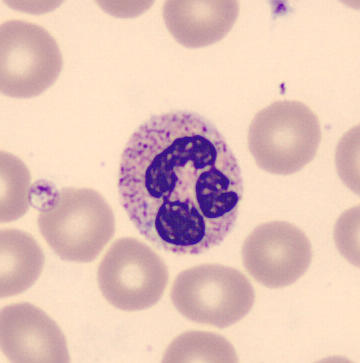
Preparation: CellaVision DM96 · MGG-stained · peripheral blood film. Segmented neutrophil.